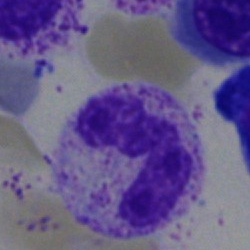

{"cell_type": "stab cell", "lineage": "myeloid"}